Brightfield microscopy, 40× oil immersion. 250×250. Bone marrow aspirate smear:
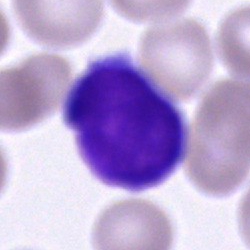

The cell is unidentifiable cell.